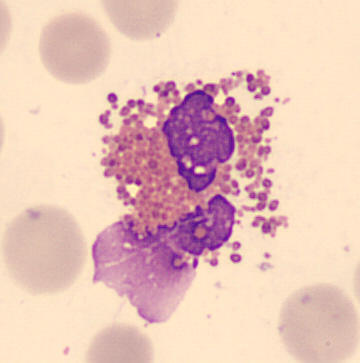 Q: Which cell type is shown here?
A: It is an eosinophilic granulocyte.